250×250 px. Brightfield, 40× oil-immersion objective. Bone marrow smear:
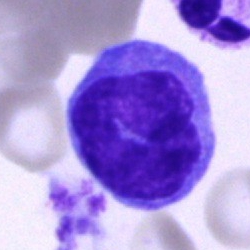 Q: What is the morphological classification of this cell?
A: Monocyte.